Bone marrow aspirate smear. May-Grünwald-Giemsa stain — 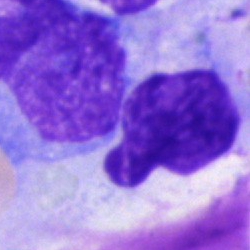The cell type is unidentifiable cell.